Bone marrow smear: 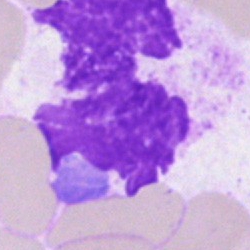

An artifact.